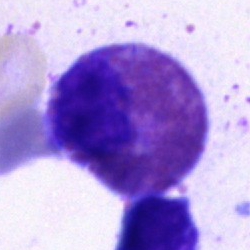

Q: Identify the cell.
A: This is an eosinophil.